250×250 px · bone marrow smear: 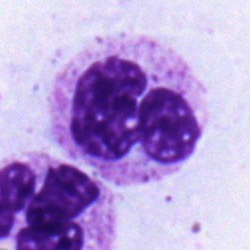

Morphological class = neutrophil (segmented).